Bone marrow aspirate smear: 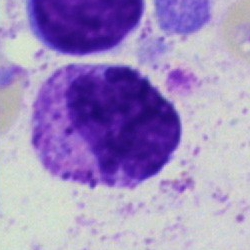Specimen: bone marrow aspirate smear.
Morphological class: basophil.